250 by 250 pixels. Bone marrow aspirate smear: 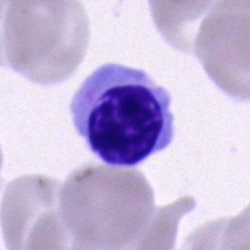 Showing a nucleated red blood cell.